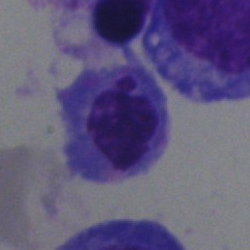Cell type: normoblast.